Peripheral blood film · 100× oil immersion.
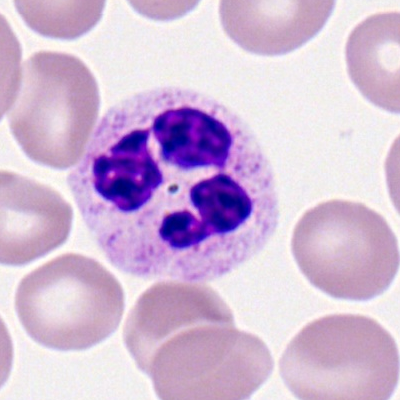A neutrophil (segmented).